Bone marrow aspirate smear.
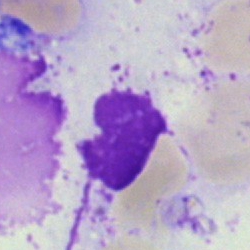This is an artefact.